Bone marrow smear · May-Grünwald-Giemsa/Pappenheim stain.
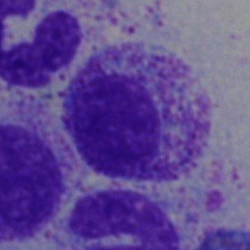Cell at the center identified as a myelocyte.